40× oil immersion. Image size 250×250. Bone marrow aspirate smear:
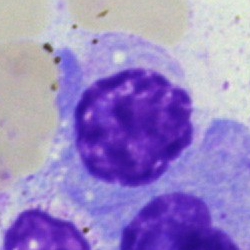Impression → plasma cell.